Bone marrow smear — 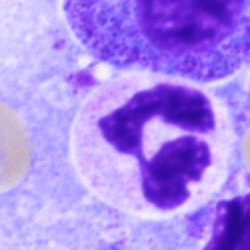
Specimen: bone marrow aspirate smear.
Cell: polymorphonuclear neutrophil.
Lineage: myeloid.